Peripheral blood film: 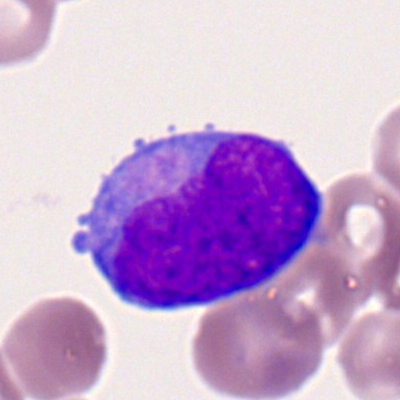The cell type is myeloid blast.